Peripheral blood smear:
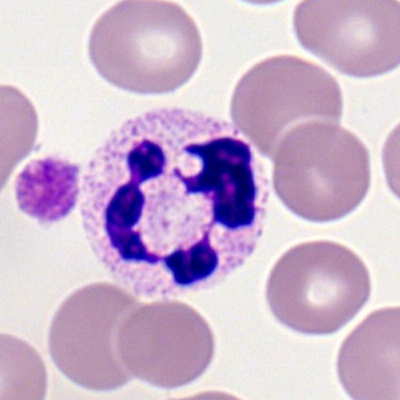
Morphological class: neutrophil (segmented).